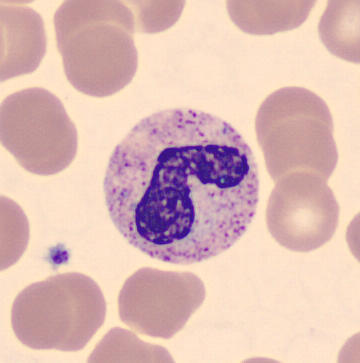 The cell shown is a band neutrophil.